Bone marrow aspirate smear; brightfield, 40× oil-immersion objective: 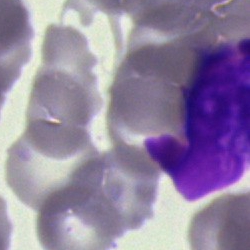The cell is artefact.